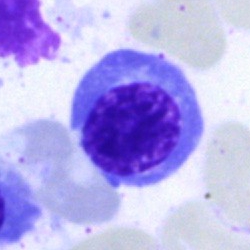
Q: Identify the cell.
A: It is an erythroblast.